40× objective, oil immersion; bone marrow aspirate smear; cell of interest centered in the field: 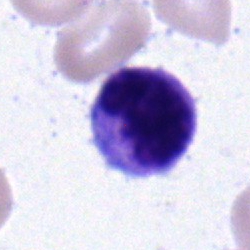 Cell type = monocyte.